400 by 400 pixels · peripheral blood film:
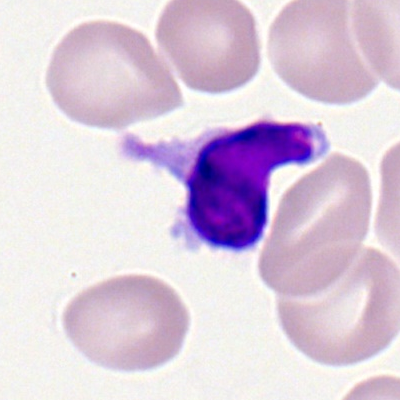Specimen: peripheral blood smear.
Classification: typical lymphocyte.
Lineage: lymphoid.